Bone marrow smear.
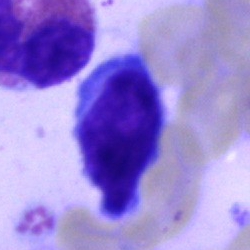

Showing a lymphocyte.